May-Grünwald-Giemsa stain. Bone marrow smear. 250×250 px — 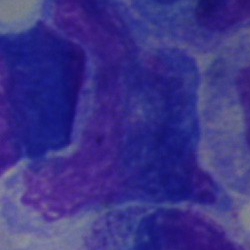
Cell type: artifact.